Cell of interest centered in the field. Bone marrow aspirate smear: 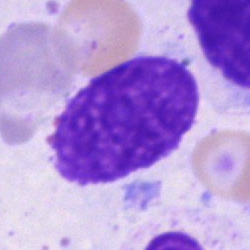Specimen: bone marrow aspirate smear.
Classification: artifact.